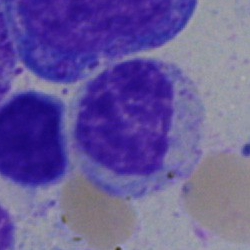
Showing a myelocyte.